Cell of interest centered in the field · 100× oil immersion, 14.14 px/µm · peripheral blood smear.
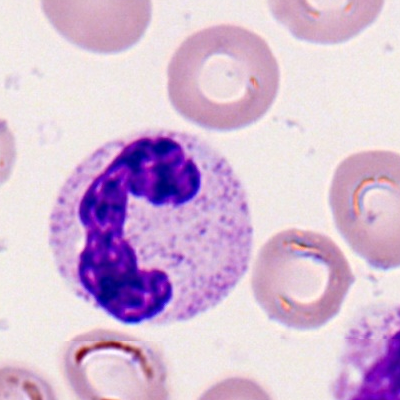

Morphology → neutrophil (segmented).